Bone marrow smear · 40× oil immersion.
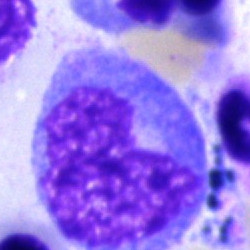

Morphological class: monocyte.